Bone marrow smear; single-cell crop; brightfield microscopy, 40× oil immersion.
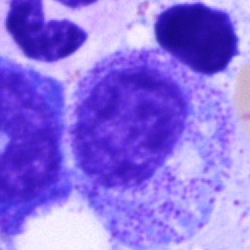A promyelocyte.